Single-cell crop; bone marrow aspirate smear; brightfield, 40× oil-immersion objective: 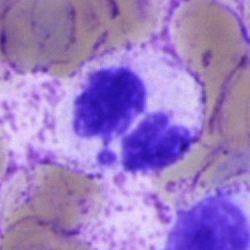 Cell at the center identified as a segmented neutrophil.